Bone marrow aspirate smear: 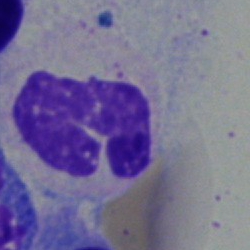Cell at the center identified as a neutrophil (segmented).